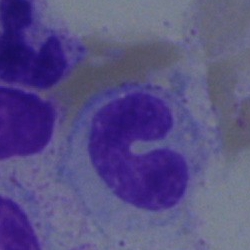
Impression → band-form neutrophil.